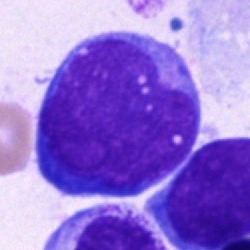

Showing a blast cell.